Bone marrow smear: 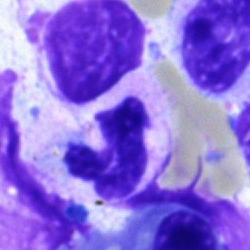Q: What is the morphological classification of this cell?
A: Polymorphonuclear neutrophil.